MGG-stained. Bone marrow smear: 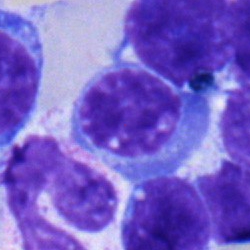The cell type is erythroblast.